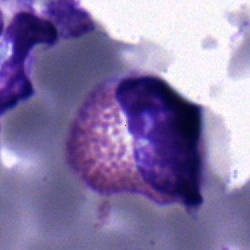Cell type = eosinophilic granulocyte.